Bone marrow smear: 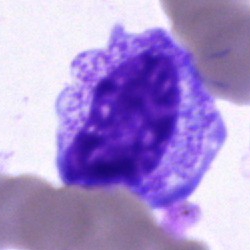
Showing a myelocyte.